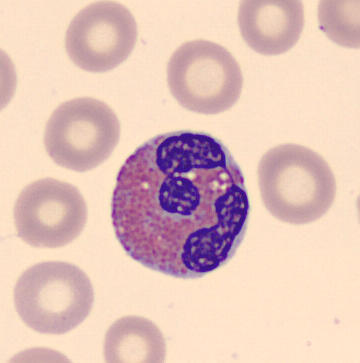Specimen: peripheral blood film.
Cell: eosinophilic granulocyte.